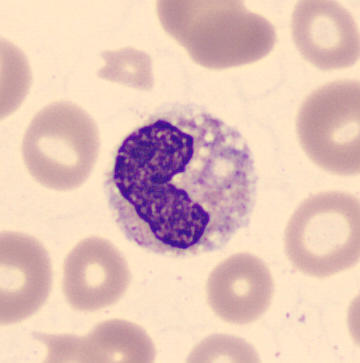

Cell: band-form neutrophil.